Bone marrow aspirate smear. Cell of interest centered in the field:
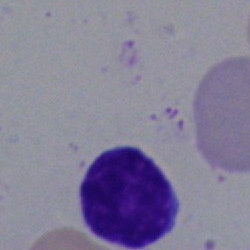 Lymphocyte.